Peripheral blood smear: 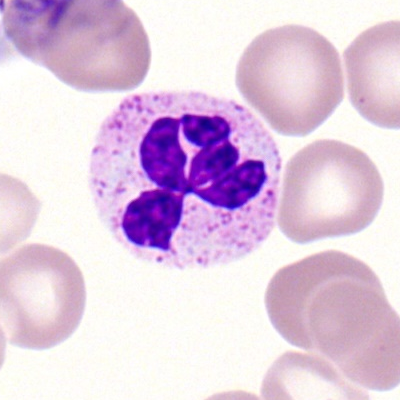Cell at the center identified as a segmented neutrophil.